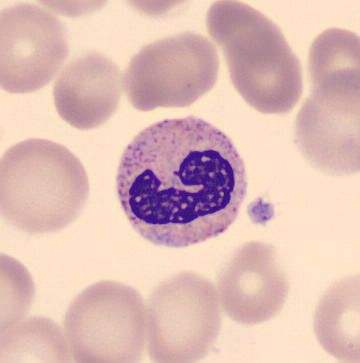
Preparation: Imaged on a CellaVision DM96 analyser · peripheral blood film · 360 by 363 pixels.
Cell at the center identified as a neutrophil (band).